Bone marrow aspirate smear · 250×250 px.
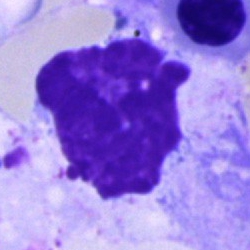 Artefact.